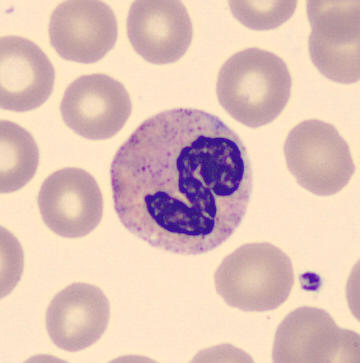

Morphology — neutrophil (segmented).

Peripheral blood film · field centered on one cell.